Pappenheim-stained · bone marrow aspirate smear
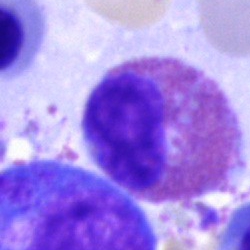 Specimen: bone marrow aspirate smear.
Morphological class: eosinophilic granulocyte.
Lineage: myeloid.